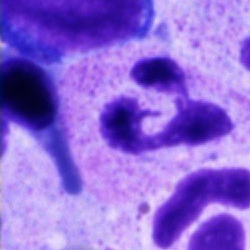Morphology → polymorphonuclear neutrophil.